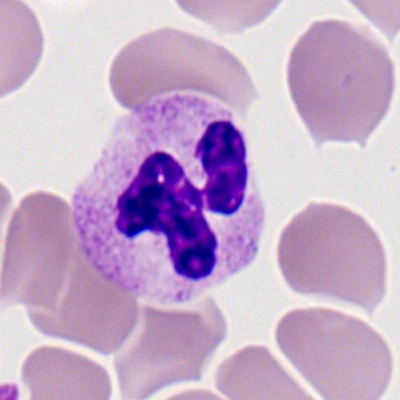
Peripheral blood smear showing a polymorphonuclear neutrophil.